Bone marrow smear. MGG-stained:
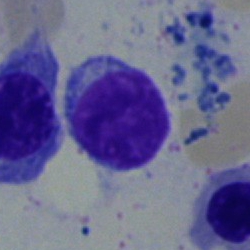
Specimen: bone marrow aspirate smear.
Classification: lymphocyte.
Lineage: lymphoid.